Bone marrow smear · May-Grünwald-Giemsa stain · 250 by 250 pixels
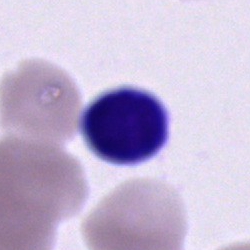 Impression → unidentifiable cell.